Peripheral blood film; 100× oil immersion, 14.14 px/µm: 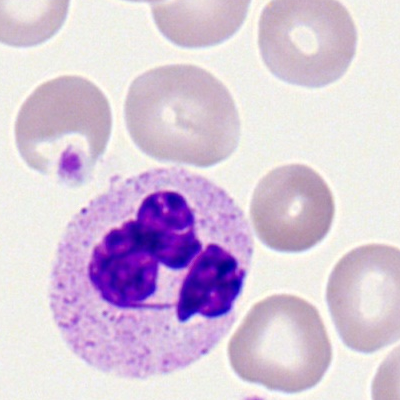

Showing a segmented neutrophil.